Peripheral blood film:
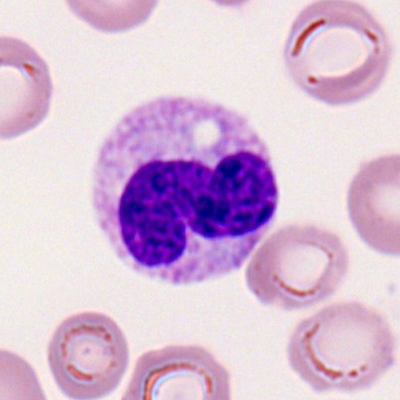Showing a polymorphonuclear neutrophil.